40× objective, oil immersion. Bone marrow aspirate smear: 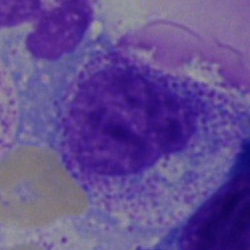Classification — myelocyte.